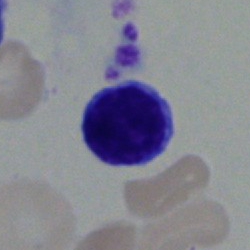{"cell_type": "lymphocyte", "lineage": "lymphoid"}